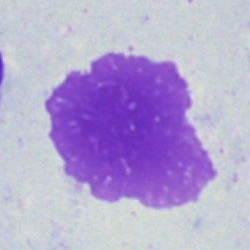Bone marrow aspirate smear, cell at the center — artefact.